Field centered on one cell. Bone marrow smear. Brightfield, 40× oil-immersion objective:
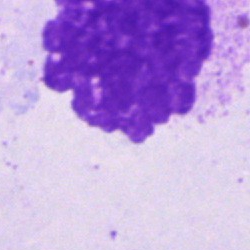

Showing an artefact.